Romanowsky-stained. 100× oil immersion. Peripheral blood film:
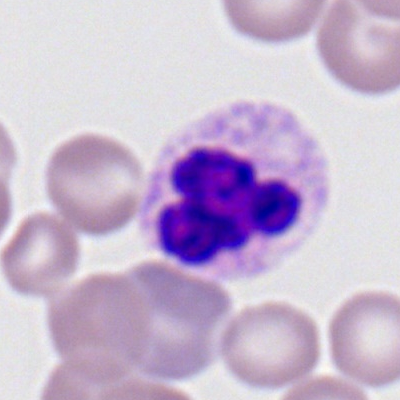 Cell at the center identified as a polymorphonuclear neutrophil.